Peripheral blood smear: 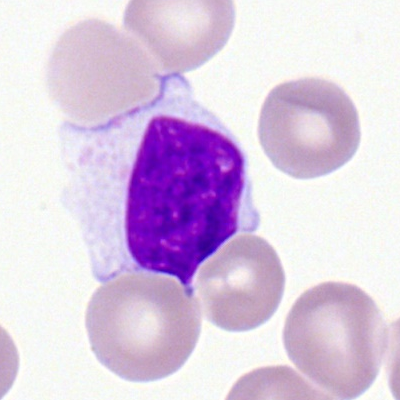

Cell at the center identified as a typical lymphocyte.